Bone marrow smear. 250 by 250 pixels:
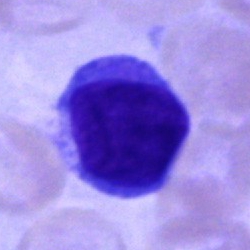
Morphology consistent with a blast.